Bone marrow smear.
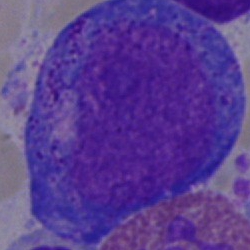 Cell type: promyelocyte.